250×250. Bone marrow aspirate smear
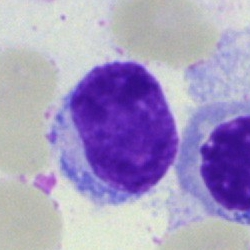 Hairy cell.